Bone marrow smear · image size 250×250.
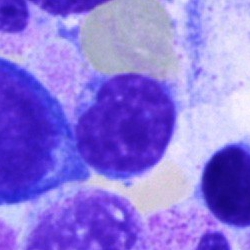 This is a lymphocyte.